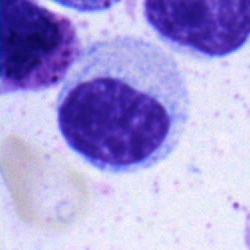

A myelocyte on a bone marrow smear.